Bone marrow aspirate smear: 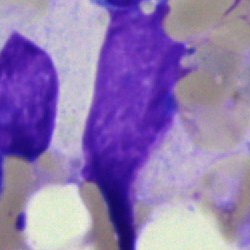 Q: What is shown here?
A: An artifact.